Bone marrow smear:
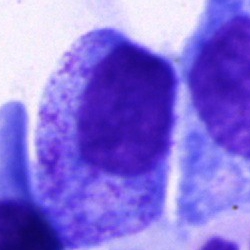
Q: Identify the cell.
A: This is a progranulocyte.